Peripheral blood smear.
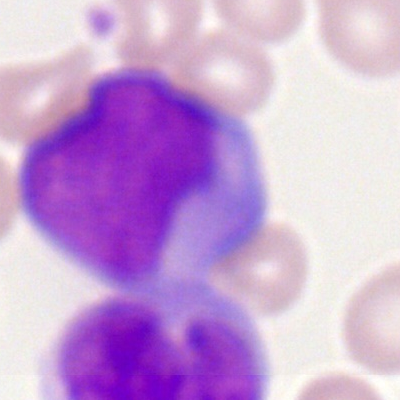
Showing a myeloblast.